Bone marrow aspirate smear.
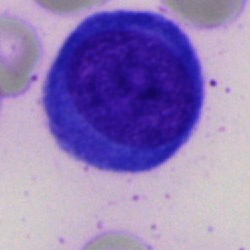
Specimen: bone marrow aspirate smear.
Cell type: blast.